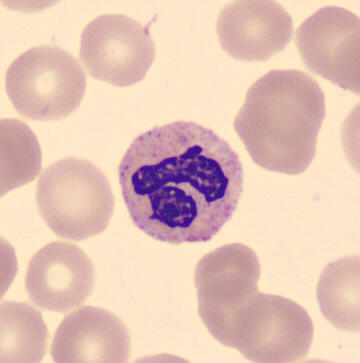Classification: polymorphonuclear neutrophil.

Peripheral blood film.